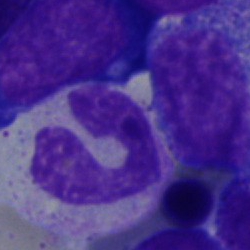

Morphology → neutrophil (segmented).